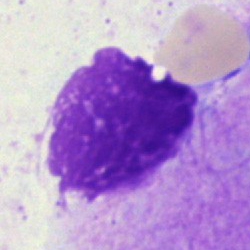The morphological class is artifact.